Bone marrow smear. Single-cell crop. 250×250 px — 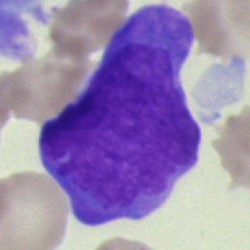Cell type — blast.